Peripheral blood film:
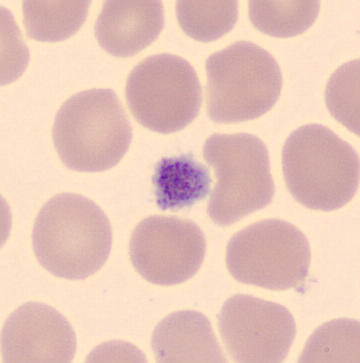

Q: What is this?
A: A thrombocyte.